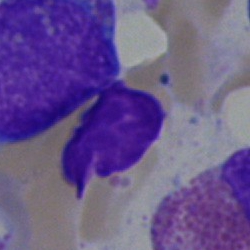 Morphological class = artefact.